Bone marrow aspirate smear; brightfield microscopy, 40× oil immersion: 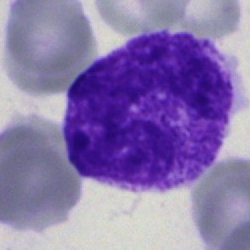 Showing a neutrophil (band).